250×250 px · bone marrow smear · single-cell crop:
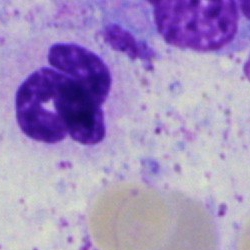Cell at the center identified as a segmented neutrophil.